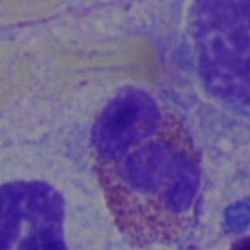
Cell — eosinophil.